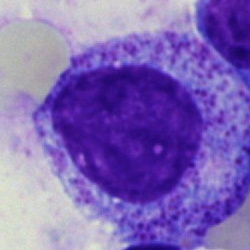

Cell at the center identified as a myelocyte.